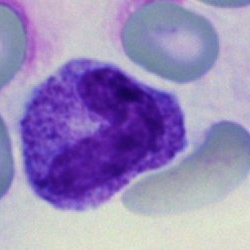

Specimen: bone marrow smear.
Morphological class: band neutrophil.
Lineage: myeloid.